Bone marrow smear.
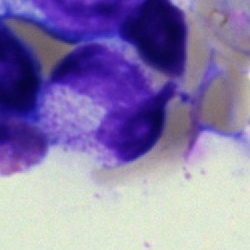 Morphology consistent with a stab cell.